Bone marrow aspirate smear.
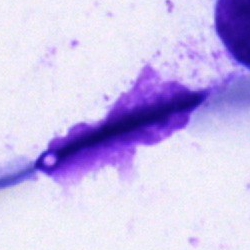
An artefact.